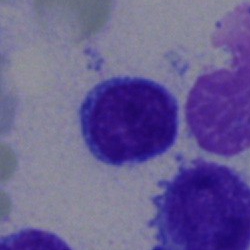
The cell shown is a lymphocyte.